Bone marrow smear · cropped around one cell: 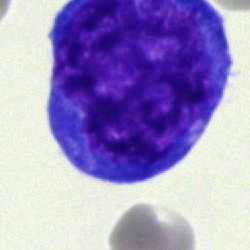

Q: Which cell type is shown here?
A: Pronormoblast.